Bone marrow smear.
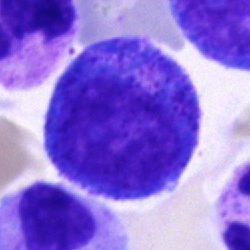
Specimen: bone marrow aspirate smear.
Cell: promyelocyte.